Bone marrow aspirate smear — 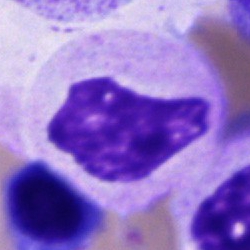

Cell type — unidentifiable cell.